Bone marrow smear. 40× oil immersion:
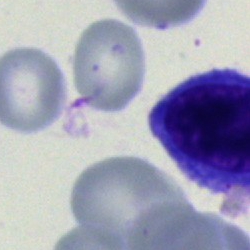
{"cell_type": "unidentifiable cell"}